Peripheral blood smear.
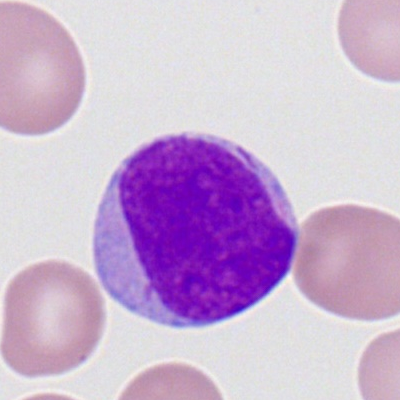

This is a myeloid blast.